Bone marrow aspirate smear · field centered on one cell · May-Grünwald-Giemsa/Pappenheim stain.
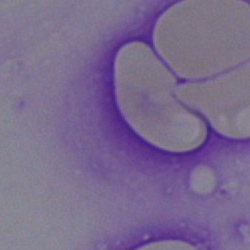 Specimen: bone marrow smear.
Classification: artefact.